Single-cell crop. 250×250 px. Bone marrow smear.
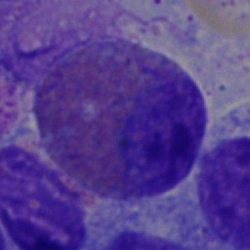

Morphology — eosinophilic granulocyte.